Bone marrow aspirate smear
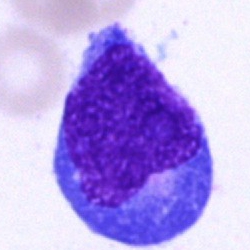 Specimen: bone marrow smear.
Cell type: blast cell.